Bone marrow aspirate smear. 250×250. Field centered on one cell — 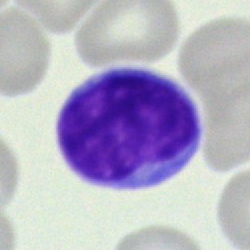 Morphology → lymphocyte.